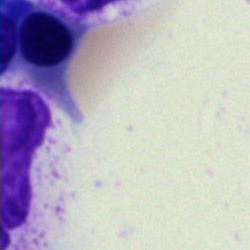

Artifact.